Bone marrow aspirate smear:
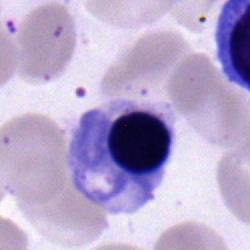

Morphology consistent with a nucleated red blood cell.